Bone marrow aspirate smear. Pappenheim-stained
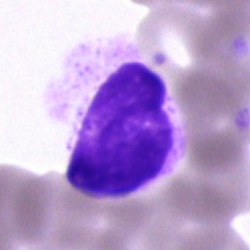

Q: What is shown here?
A: An artifact.